Cell of interest centered in the field. Bone marrow aspirate smear. 250 by 250 pixels
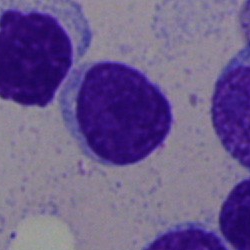
Morphology → lymphocyte.